Bone marrow smear. Single-cell crop: 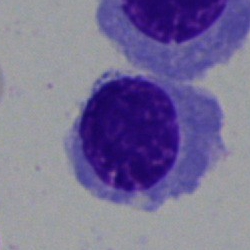

Q: Which cell type is shown here?
A: A nucleated red cell.